Brightfield, 40× oil-immersion objective. Bone marrow smear — 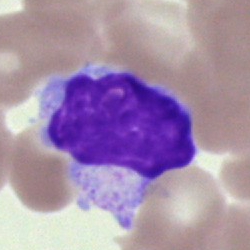
Morphology — lymphocyte.